Single-cell crop · 40× oil immersion · bone marrow aspirate smear
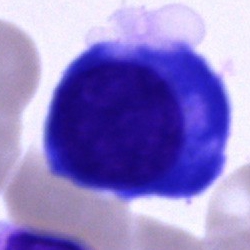 The classification is nucleated red cell.